Bone marrow aspirate smear; 40× objective, oil immersion — 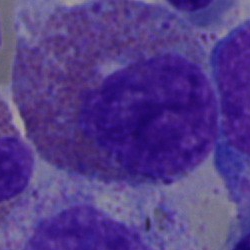
Classification — eosinophil.